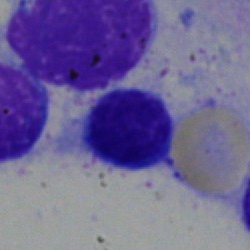Bone marrow smear showing a lymphocyte.